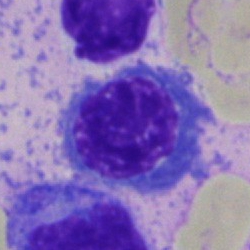Q: What cell is this?
A: It is an erythroblast.